Bone marrow aspirate smear.
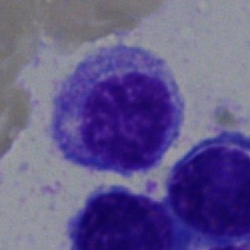 Q: Which cell type is shown here?
A: It is a nucleated red cell.